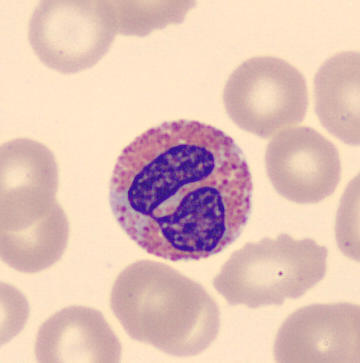

Image: Peripheral blood film.

Identified as an eosinophil.